Bone marrow aspirate smear
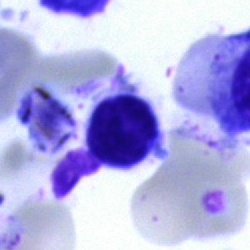
Classification = artifact.